Bone marrow aspirate smear:
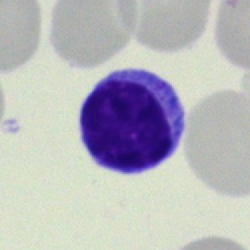 Q: Which cell type is shown here?
A: This is a lymphocyte.